Peripheral blood film.
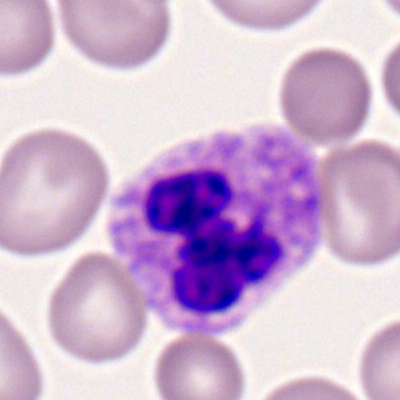

Cell type — neutrophil (segmented).